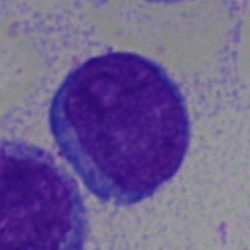
Specimen: bone marrow aspirate smear.
Cell type: blast.